Bone marrow smear. Brightfield, 40× oil-immersion objective: 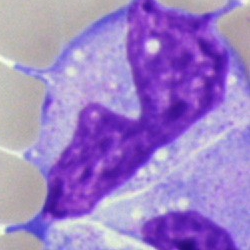

Monocyte.